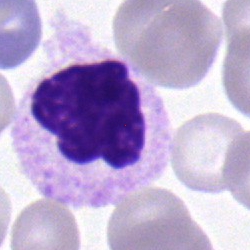
Bone marrow aspirate smear, cell at the center — segmented neutrophil.